Peripheral blood film. Brightfield, 100× oil-immersion objective. 400×400 — 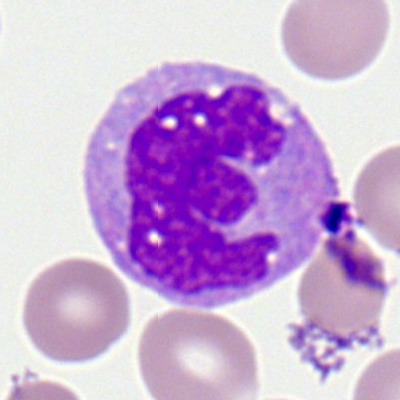
Monocyte.